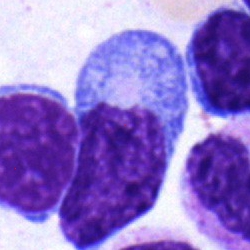Cell at the center identified as a plasmacyte.